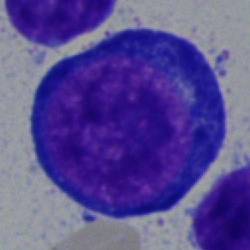Cell type = proerythroblast.